Bone marrow smear. MGG-stained. 250 by 250 pixels: 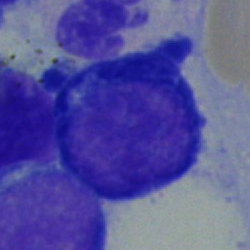
Q: What is the morphological classification of this cell?
A: A pronormoblast.